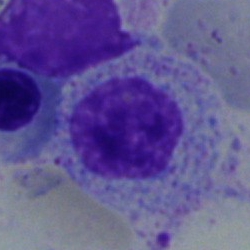

Showing a myelocyte.